Brightfield microscopy, 40× oil immersion · single-cell crop · bone marrow aspirate smear:
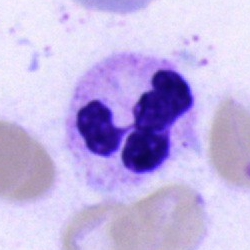Showing a segmented neutrophil.